Bone marrow aspirate smear:
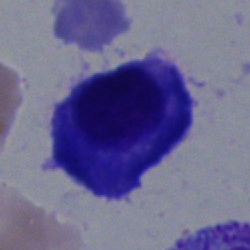 Showing a plasmacyte.